Bone marrow smear
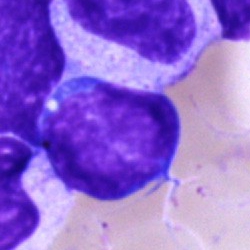 Impression — lymphocyte.